Romanowsky-stained. Peripheral blood film:
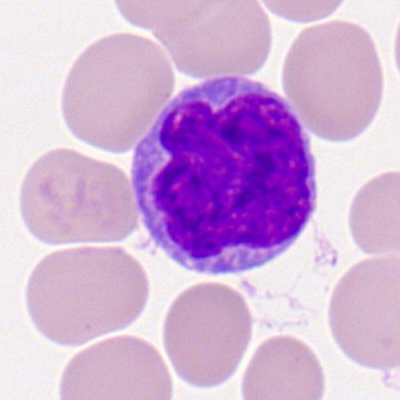Specimen: peripheral blood film.
Cell type: lymphocyte.
Lineage: lymphoid.